250×250 px · bone marrow aspirate smear:
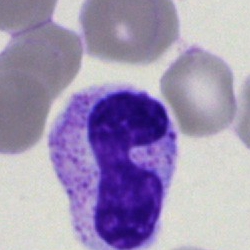 Showing a band-form neutrophil.